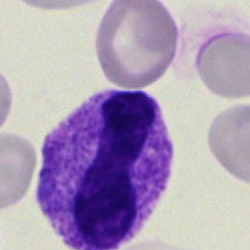 Classification — band neutrophil.